Bone marrow aspirate smear. Pappenheim-stained
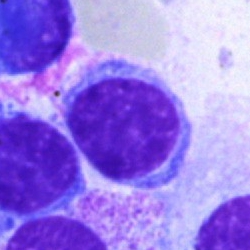Specimen: bone marrow smear.
Cell: lymphocyte.
Lineage: lymphoid.